100× objective, oil immersion. Peripheral blood film — 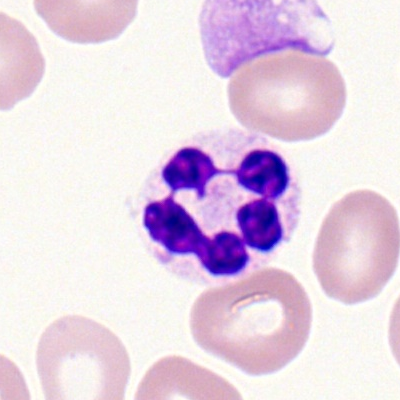
Q: Identify the cell.
A: This is a polymorphonuclear neutrophil.